250×250; bone marrow smear
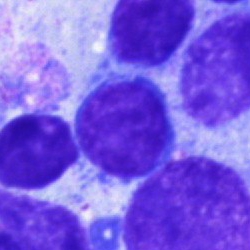
Q: Which cell type is shown here?
A: A lymphocyte.